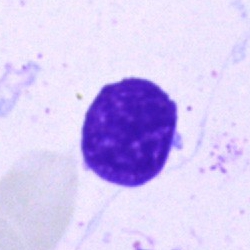
Morphology consistent with an artefact.